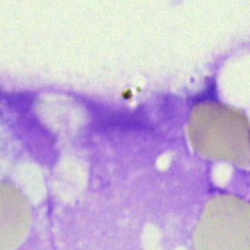Bone marrow aspirate smear, cell at the center — artifact.